Bone marrow aspirate smear · single-cell crop:
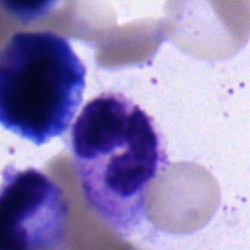Specimen: bone marrow smear.
Cell type: neutrophil (segmented).
Lineage: myeloid.